Bone marrow aspirate smear: 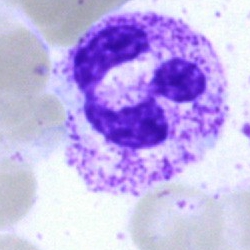
Classification — segmented neutrophil.